Bone marrow smear.
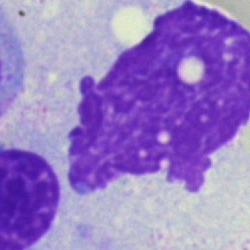Cell at the center identified as an artefact.